Bone marrow aspirate smear.
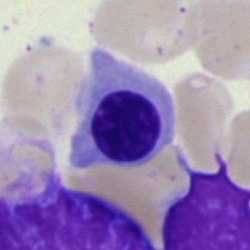

Classification = erythroblast.